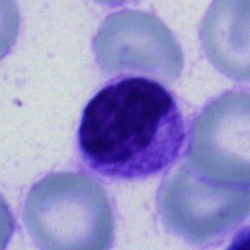

Bone marrow smear showing an unidentifiable cell.